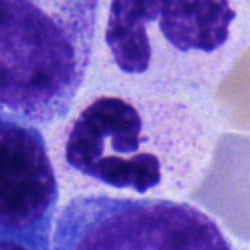Morphological class: polymorphonuclear neutrophil.